Bone marrow aspirate smear.
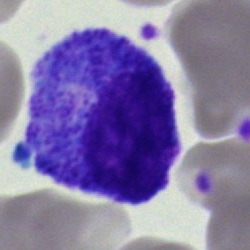This is a progranulocyte.